Brightfield, 40× oil-immersion objective. Bone marrow aspirate smear.
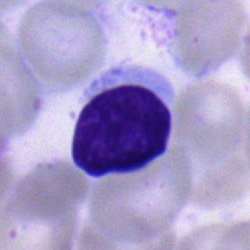 The cell shown is a lymphocyte.